Single-cell crop · peripheral blood film
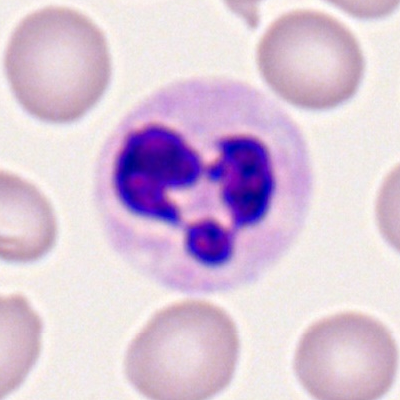Showing a neutrophil (segmented).